Peripheral blood film:
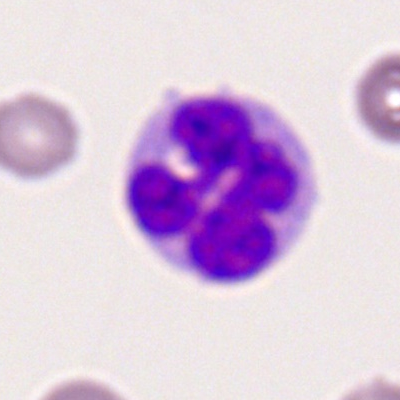 Q: What type of cell is this?
A: A monocyte.